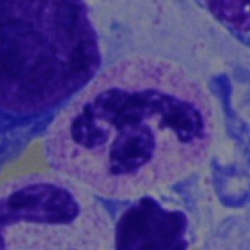

Classification — polymorphonuclear neutrophil.